Bone marrow smear — 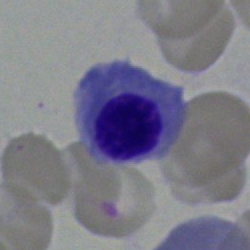

Impression — erythroblast.